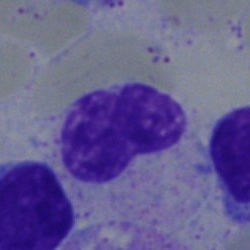
Q: What is shown here?
A: It is a band-form neutrophil.